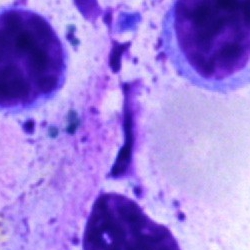
Q: What is shown here?
A: An artifact.